250 by 250 pixels; bone marrow aspirate smear.
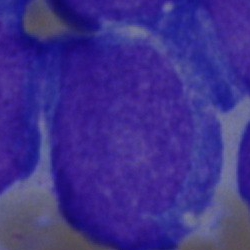 Blast.